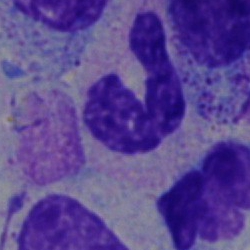
Q: Identify the cell.
A: Band neutrophil.